Bone marrow aspirate smear.
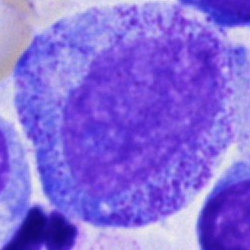
Morphology consistent with a progranulocyte.